MGG-stained · bone marrow aspirate smear.
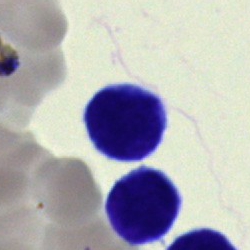
This is a lymphocyte.